Peripheral blood film · CellaVision DM96 digital cell image.
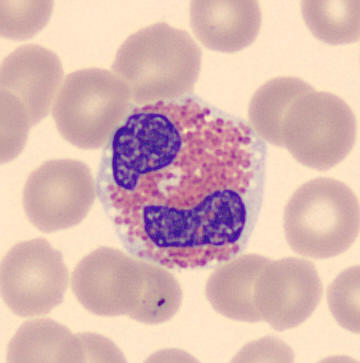

Q: What is shown here?
A: An eosinophil.